Bone marrow smear; field centered on one cell; 40× objective, oil immersion:
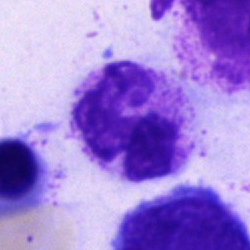 A neutrophil (segmented).